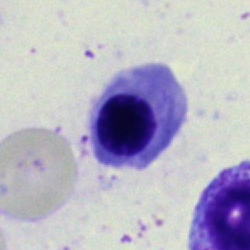 Morphological class — nucleated red cell.